Pappenheim-stained; bone marrow smear; 40× oil immersion — 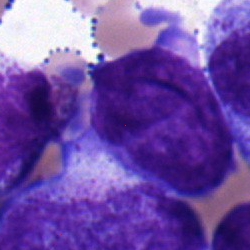 Blast.